40× objective, oil immersion; bone marrow smear
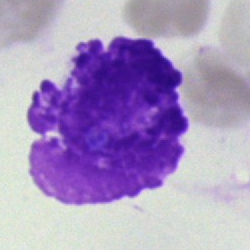

{"cell_type": "artifact"}